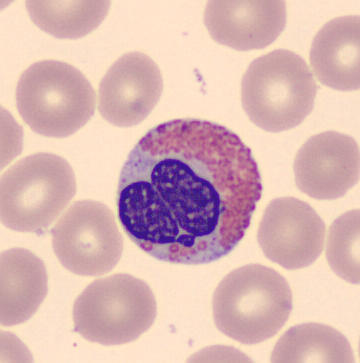
360 by 363 pixels · peripheral blood film · single-cell crop. The morphological class is eosinophilic granulocyte.